Bone marrow aspirate smear.
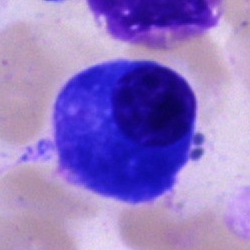The cell type is plasmacyte.